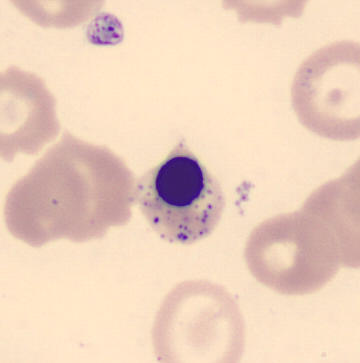 Cell of interest centered in the field. Peripheral blood smear. Image size 360×363.
Cell = erythroblast.